Pappenheim-stained · bone marrow aspirate smear.
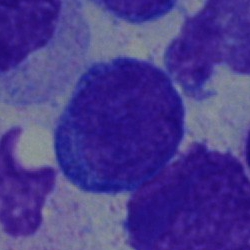
Specimen: bone marrow aspirate smear.
Morphological class: monocyte.